Bone marrow smear — 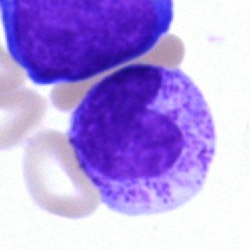

Classification — metamyelocyte.